Bone marrow aspirate smear:
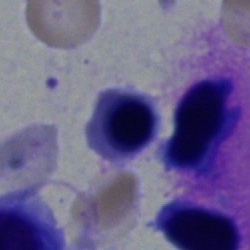Morphology consistent with a nucleated red cell.